Bone marrow smear · field centered on one cell:
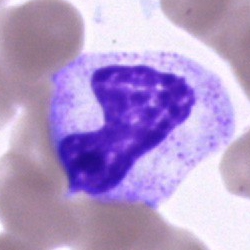
The classification is band-form neutrophil.